Bone marrow aspirate smear: 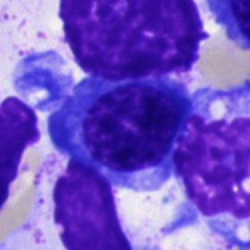 Specimen: bone marrow smear.
Classification: nucleated red blood cell.
Lineage: erythroid.